Cell of interest centered in the field; brightfield, 40× oil-immersion objective; bone marrow smear
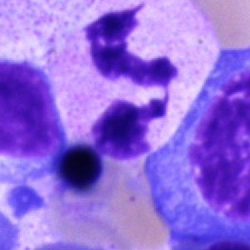
Morphology — neutrophil (segmented).